Bone marrow aspirate smear.
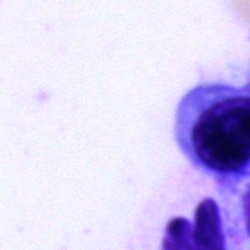
Morphological class: nucleated red cell.